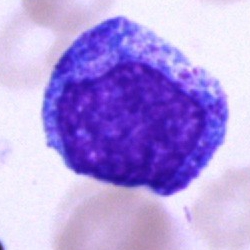Specimen: bone marrow aspirate smear.
Cell: progranulocyte.
Lineage: myeloid.